Bone marrow smear
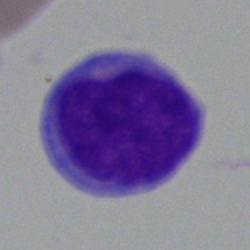
Morphology consistent with a blast.